Bone marrow aspirate smear.
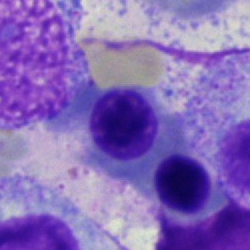
Nucleated red blood cell.